Bone marrow aspirate smear — 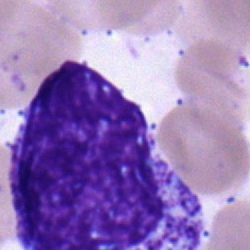

Q: What is shown here?
A: A myelocyte.